Bone marrow aspirate smear · 40× objective, oil immersion: 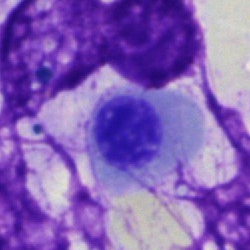
Impression — erythroblast.